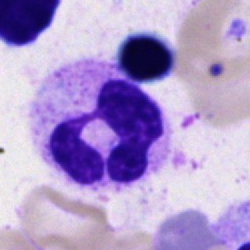
Classification = neutrophil (segmented).